Brightfield microscopy, 40× oil immersion; bone marrow aspirate smear.
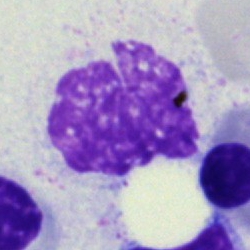

Morphology → artifact.